Peripheral blood film.
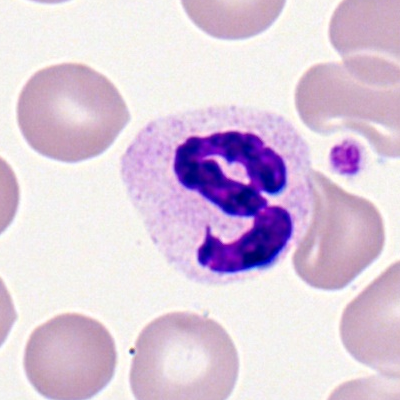

Morphological class = polymorphonuclear neutrophil.